Field centered on one cell. Brightfield, 40× oil-immersion objective. Bone marrow aspirate smear:
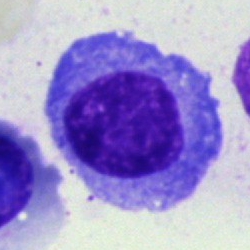
This is a plasmacyte.